Cell of interest centered in the field. Bone marrow aspirate smear. 250 by 250 pixels: 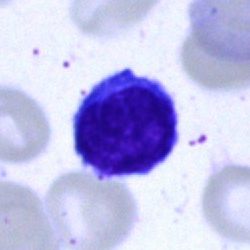
Morphology → lymphocyte.